Bone marrow smear — 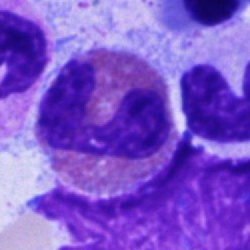

Q: What is shown here?
A: Eosinophilic granulocyte.